Bone marrow smear; 250 by 250 pixels:
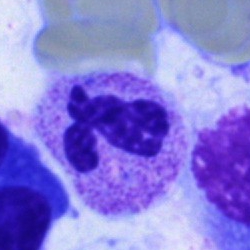 Q: What type of cell is this?
A: A neutrophil (segmented).